Image size 250×250; bone marrow smear: 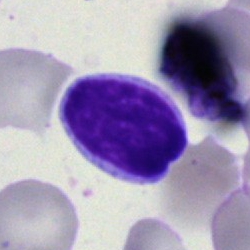Q: What is shown here?
A: This is a lymphocyte.